Bone marrow aspirate smear: 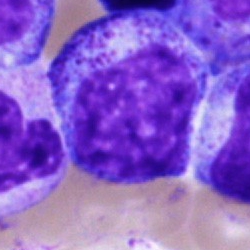
Morphological class — progranulocyte.